Bone marrow aspirate smear. May-Grünwald-Giemsa stain.
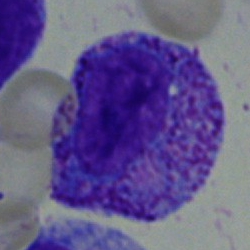

Q: What is the morphological classification of this cell?
A: This is a promyelocyte.